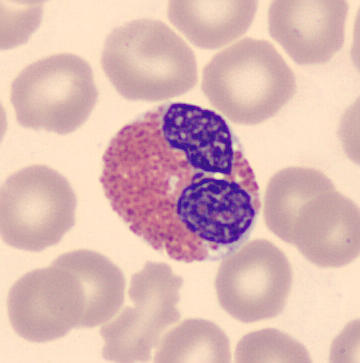
Impression → eosinophilic granulocyte.

Peripheral blood smear.